Bone marrow smear.
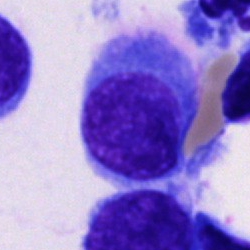
Classification = plasma cell.